Bone marrow aspirate smear:
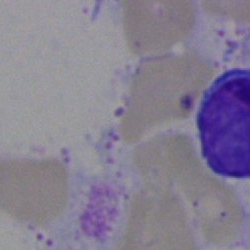 Cell type = artefact.